Bone marrow smear: 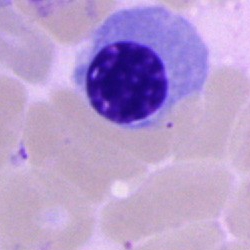
Showing a nucleated red blood cell.